Bone marrow smear. Brightfield, 40× oil-immersion objective.
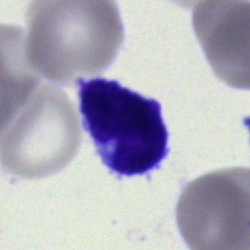This is a blast cell.